Brightfield, 40× oil-immersion objective; bone marrow aspirate smear — 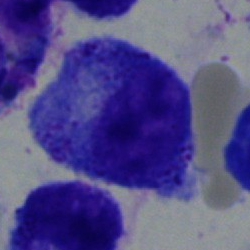
Cell at the center identified as a progranulocyte.